Bone marrow smear:
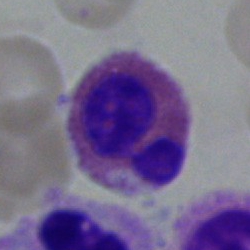 Specimen: bone marrow smear.
Classification: eosinophil.
Lineage: myeloid.